Bone marrow aspirate smear:
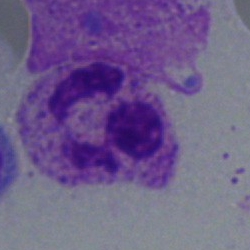
Specimen: bone marrow aspirate smear.
Classification: polymorphonuclear neutrophil.
Lineage: myeloid.